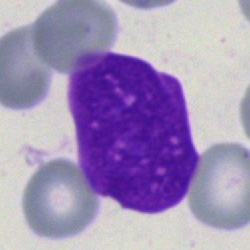
The classification is artefact.